Bone marrow aspirate smear; field centered on one cell.
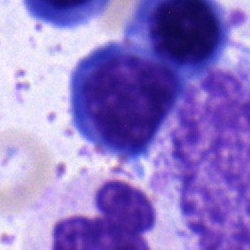

Q: What type of cell is this?
A: Nucleated red cell.